Bone marrow aspirate smear
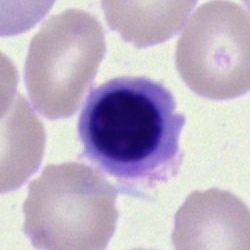

Classification = normoblast.